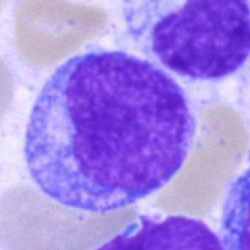 Morphological class — blast.